Bone marrow smear
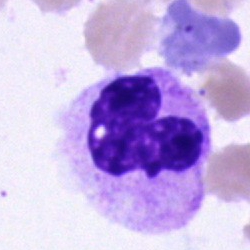
A neutrophil (segmented).